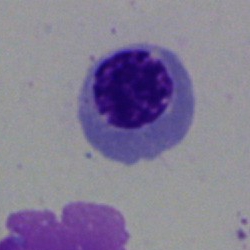 Showing an erythroblast.